Bone marrow aspirate smear; MGG-stained.
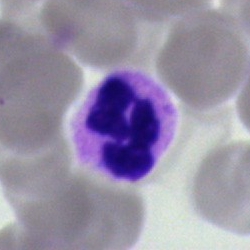

The cell shown is a neutrophil (segmented).